Bone marrow smear:
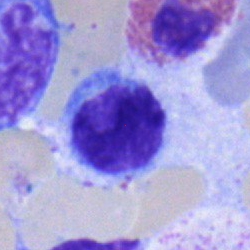

Specimen: bone marrow smear.
Classification: lymphocyte.
Lineage: lymphoid.